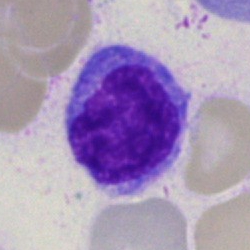Classification = monocyte.